Pappenheim-stained; 250×250; bone marrow smear
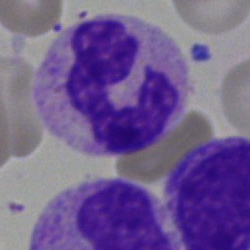
Cell = neutrophil (segmented).